Bone marrow smear:
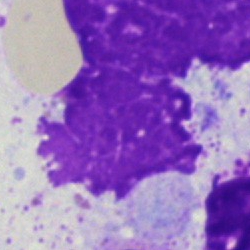 This is an artifact.